Bone marrow aspirate smear; brightfield microscopy, 40× oil immersion; May-Grünwald-Giemsa stain
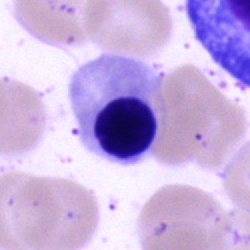

Classification = normoblast.